May-Grünwald-Giemsa stain. Bone marrow smear
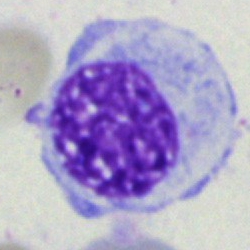 Showing a progranulocyte.